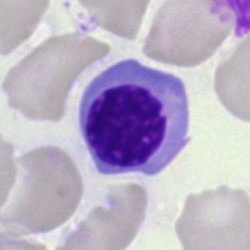Morphological class = normoblast.